Bone marrow aspirate smear; field centered on one cell
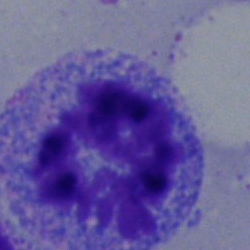

Q: What is shown here?
A: Artefact.